Bone marrow smear:
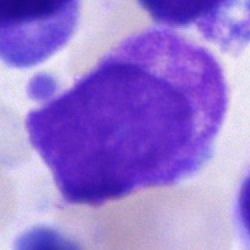
This is an unidentifiable cell.